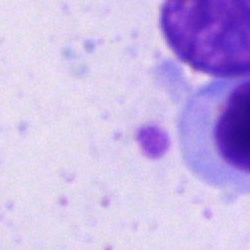Q: What is shown here?
A: This is an artifact.